Image size 250×250. Bone marrow aspirate smear
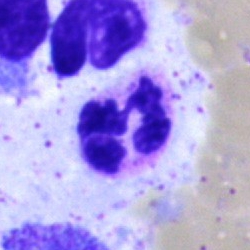 Morphological class — polymorphonuclear neutrophil.